40× oil immersion; bone marrow smear; single-cell crop — 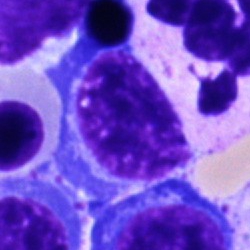 Normoblast.